Bone marrow smear. Pappenheim-stained. 250×250: 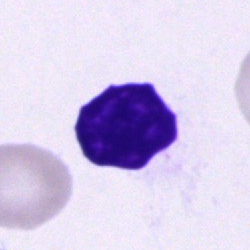The cell is artifact.